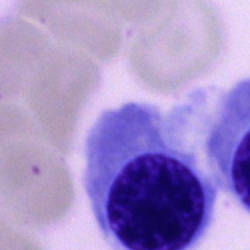The cell is erythroblast.